Bone marrow aspirate smear: 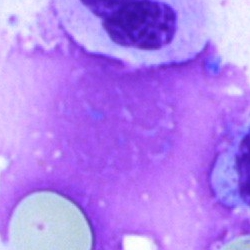
Cell — artefact.